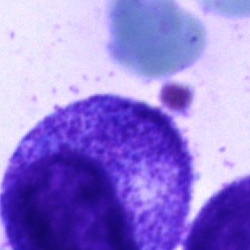 Classification = myelocyte.